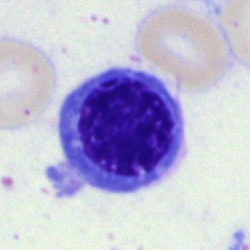

Bone marrow smear showing a nucleated red blood cell.